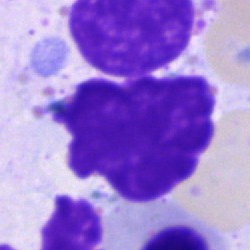
An artefact.